Bone marrow smear — 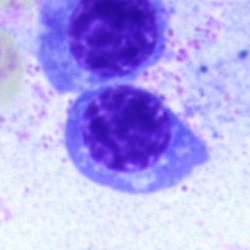 Cell = nucleated red blood cell.